Bone marrow aspirate smear: 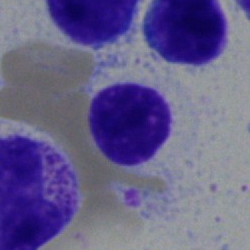 The classification is lymphocyte.